May-Grünwald-Giemsa/Pappenheim stain · bone marrow smear: 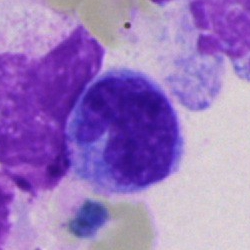

A monocyte.